Bone marrow aspirate smear
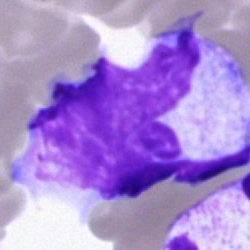 Cell — artifact.